Bone marrow aspirate smear.
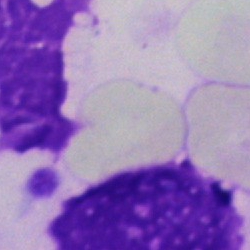

{"cell_type": "artefact"}